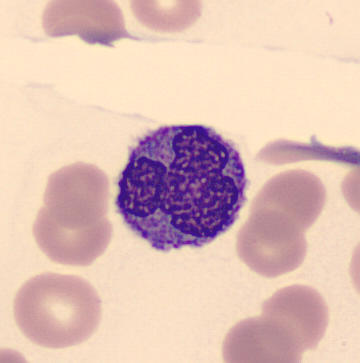 {"cell_type": "monocyte"}